Bone marrow smear · MGG-stained:
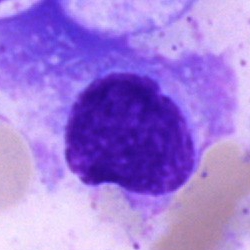

Q: What cell is this?
A: Plasma cell.